Peripheral blood film.
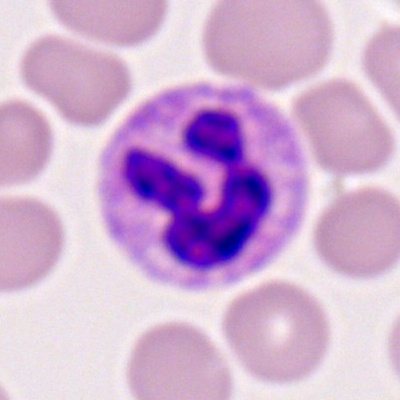 Specimen: peripheral blood smear.
Cell: neutrophil (segmented).
Lineage: myeloid.